Bone marrow smear; May-Grünwald-Giemsa/Pappenheim stain.
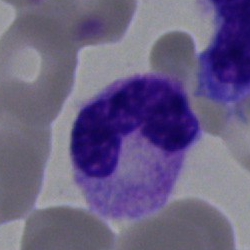Q: What is the morphological classification of this cell?
A: This is a band neutrophil.